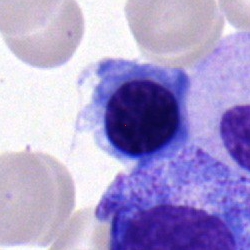
Nucleated red cell.